250×250. Bone marrow smear:
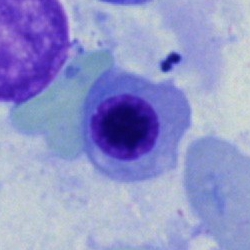

Erythroblast.